MGG-stained; brightfield, 40× oil-immersion objective; bone marrow aspirate smear — 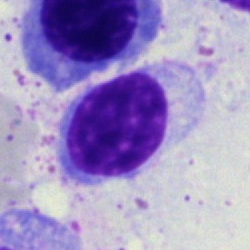Morphology → lymphocyte.